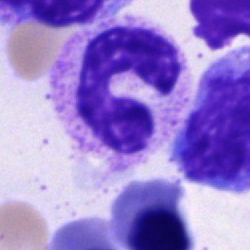
Specimen: bone marrow smear.
Classification: stab cell.